Bone marrow smear
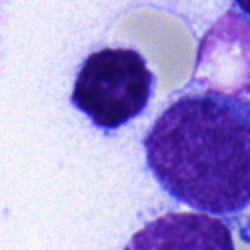

A lymphocyte.